Bone marrow aspirate smear. 40× objective, oil immersion
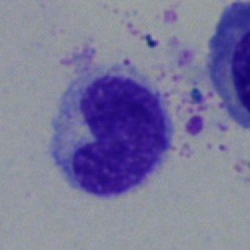The classification is metamyelocyte.